Bone marrow aspirate smear — 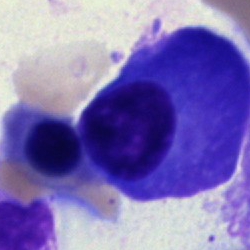

Morphology consistent with a plasmacyte.